Brightfield microscopy, 40× oil immersion; bone marrow aspirate smear.
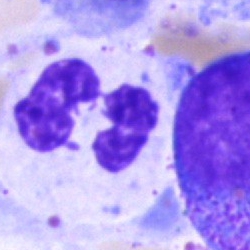

The cell shown is a segmented neutrophil.